Romanowsky stain. Peripheral blood film
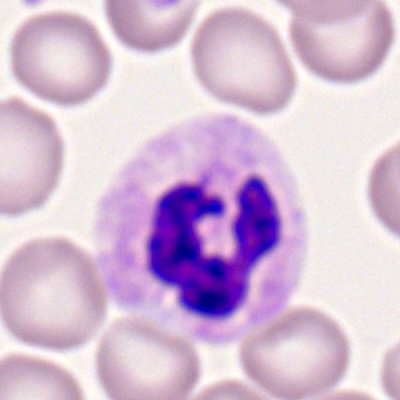
Specimen: peripheral blood film.
Cell: neutrophil (segmented).